Field centered on one cell; bone marrow aspirate smear: 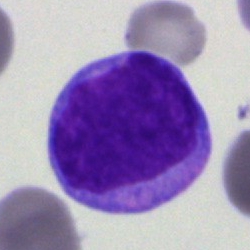Blast cell.